Bone marrow smear.
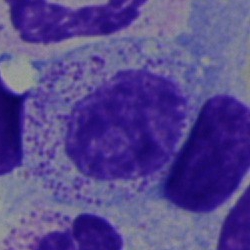Myelocyte.